400×400. Peripheral blood film.
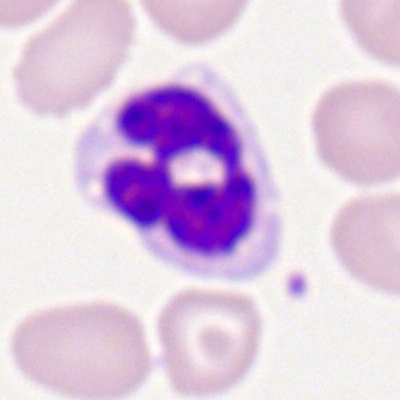 Cell type = polymorphonuclear neutrophil.